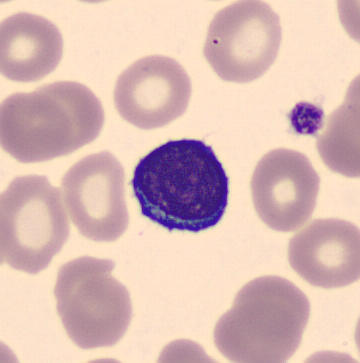 Specimen: peripheral blood smear.
Cell type: lymphocyte.